MGG-stained; bone marrow smear: 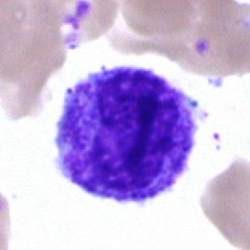Q: What is shown here?
A: A myelocyte.